Bone marrow smear
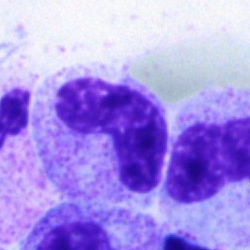 Cell type = neutrophil (band).